Bone marrow aspirate smear. 40× objective, oil immersion
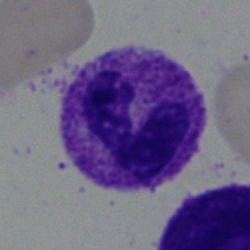
Cell: polymorphonuclear neutrophil.